Bone marrow aspirate smear: 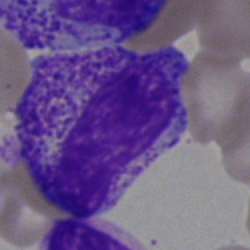 Morphological class — myelocyte.